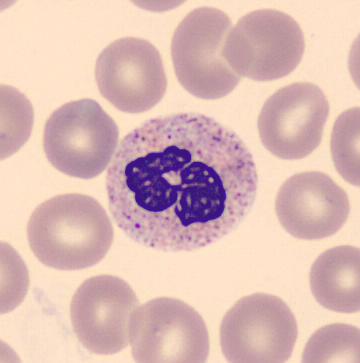

Morphology — segmented neutrophil. Peripheral blood film.